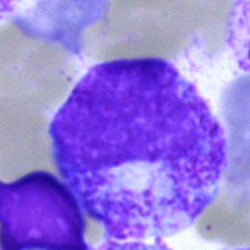
Bone marrow aspirate smear, cell at the center — myelocyte.